Peripheral blood film: 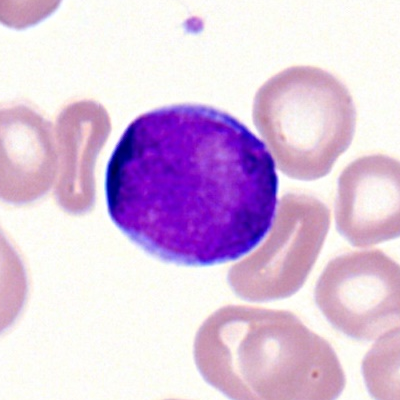 Showing a myeloblast.